Bone marrow aspirate smear — 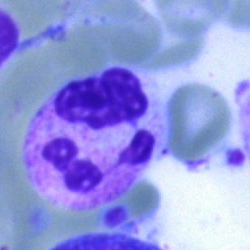Impression — neutrophil (segmented).